Bone marrow smear.
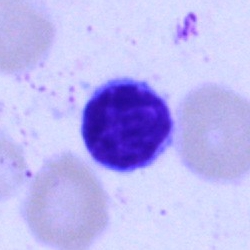 Morphological class — lymphocyte.